Bone marrow aspirate smear:
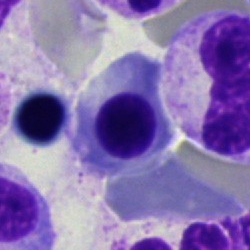
Q: Which cell type is shown here?
A: This is a nucleated red cell.